Bone marrow smear
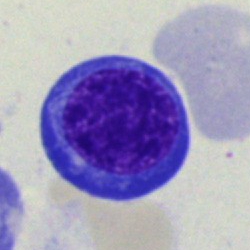This is a nucleated red cell.